Bone marrow smear. 250×250 px — 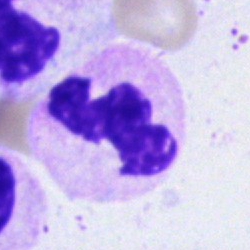
Q: Which cell type is shown here?
A: This is a segmented neutrophil.